Bone marrow smear: 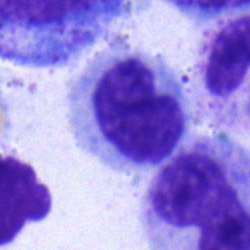
Specimen: bone marrow smear.
Morphological class: metamyelocyte.